Cropped around one cell. Bone marrow smear. Pappenheim-stained — 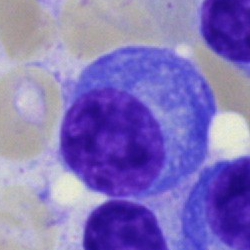

The cell type is plasma cell.